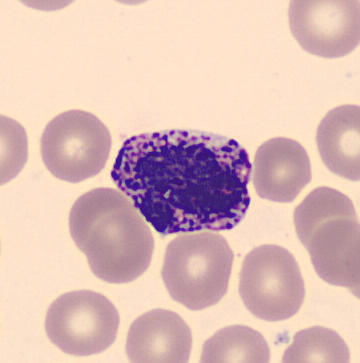
Cell at the center identified as a basophilic granulocyte.

Acquisition: Peripheral blood smear.